Bone marrow smear.
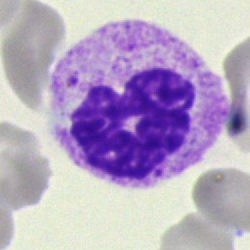Specimen: bone marrow aspirate smear.
Cell type: polymorphonuclear neutrophil.
Lineage: myeloid.